250×250 px. Cell of interest centered in the field. Bone marrow smear:
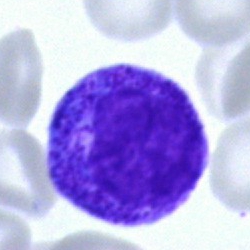Q: What is the morphological classification of this cell?
A: A myelocyte.